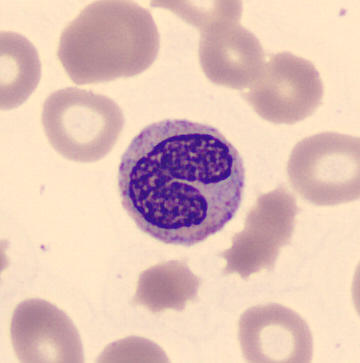

Specimen: peripheral blood film.
Morphological class: neutrophil (band).